Bone marrow aspirate smear; cropped around one cell; MGG-stained
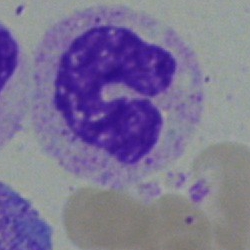

Specimen: bone marrow smear.
Morphological class: neutrophil (band).
Lineage: myeloid.